Bone marrow aspirate smear; 250 by 250 pixels
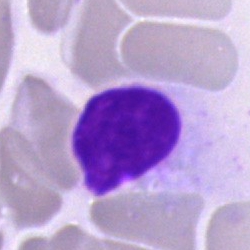 Impression → artefact.